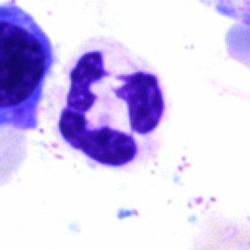
Specimen: bone marrow smear.
Cell type: neutrophil (segmented).
Lineage: myeloid.